Bone marrow aspirate smear
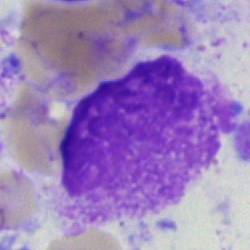
Morphology consistent with an artifact.